Bone marrow aspirate smear — 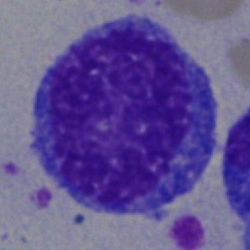
Morphological class: promyelocyte.